250 by 250 pixels. Bone marrow smear — 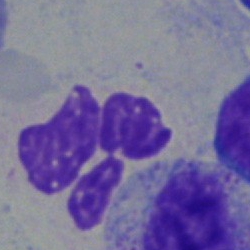 {"cell_type": "polymorphonuclear neutrophil", "lineage": "myeloid"}